Bone marrow smear; 250×250:
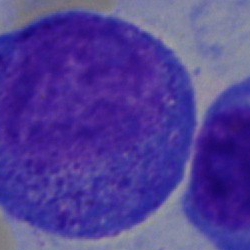 Morphology consistent with a progranulocyte.